Bone marrow smear; single-cell crop — 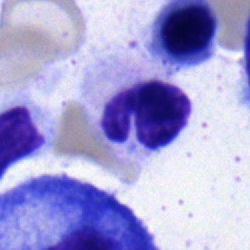
Morphology consistent with a segmented neutrophil.